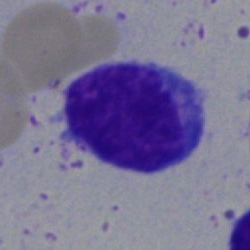
Blast.